Bone marrow smear — 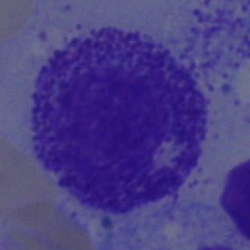

Cell at the center identified as a myelocyte.